Bone marrow smear
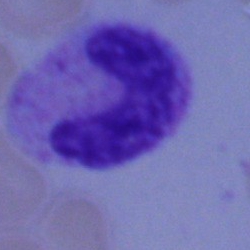

Morphology → band neutrophil.